Bone marrow aspirate smear.
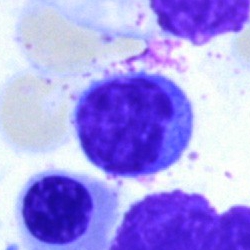 Morphology consistent with a lymphocyte.